Peripheral blood smear:
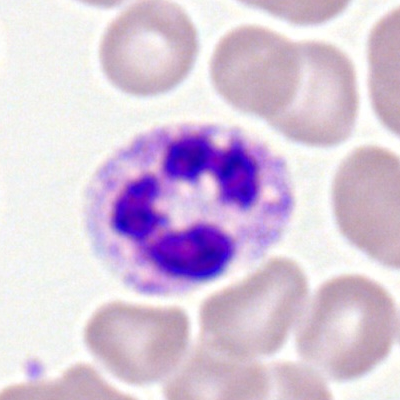
Specimen: peripheral blood film.
Cell: segmented neutrophil.